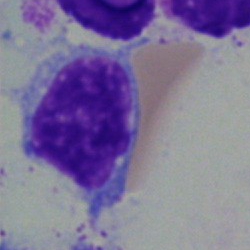Cell type = lymphocyte.